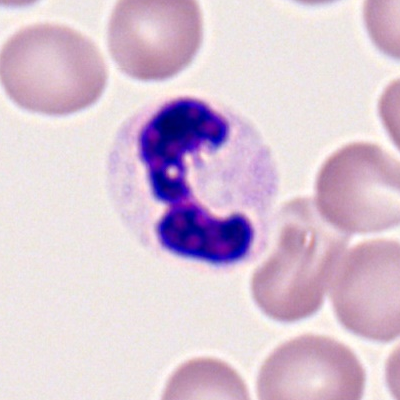Cell type: neutrophil (segmented).